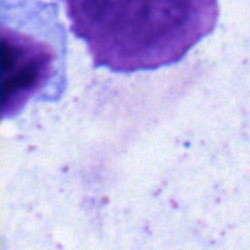 Morphology — lymphocyte.